Image size 360×363 · peripheral blood smear
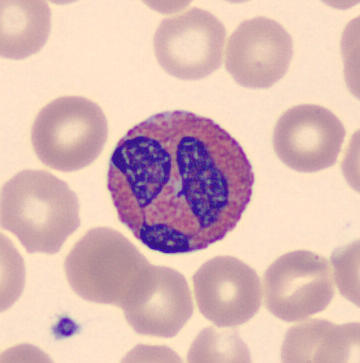
Q: Which cell type is shown here?
A: It is an eosinophilic granulocyte.